Peripheral blood film; Romanowsky-type stain; cell of interest centered in the field.
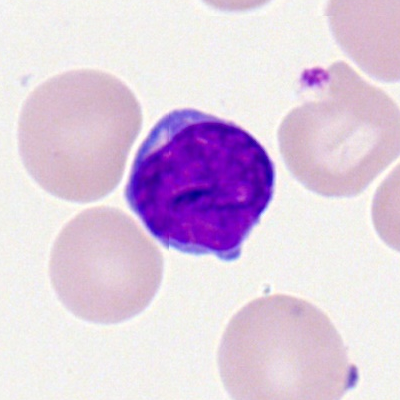

The cell shown is a lymphocyte.